Bone marrow aspirate smear. 40× oil immersion.
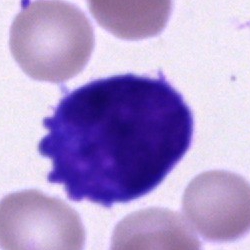
Specimen: bone marrow smear.
Classification: unidentifiable cell.